Bone marrow smear:
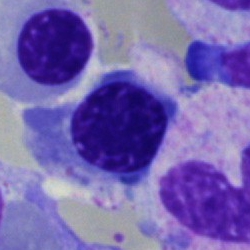
Q: What is the morphological classification of this cell?
A: Nucleated red cell.